Single-cell crop; bone marrow smear; May-Grünwald-Giemsa/Pappenheim stain: 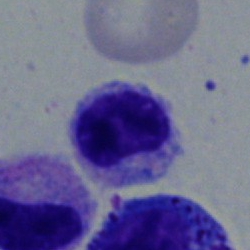 Specimen: bone marrow smear.
Morphological class: metamyelocyte.
Lineage: myeloid.